Bone marrow smear. 40× objective, oil immersion. MGG-stained: 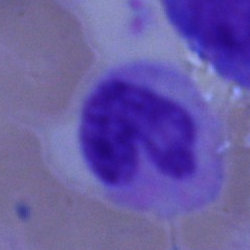Morphology consistent with a stab cell.